May-Grünwald-Giemsa stain. Bone marrow smear: 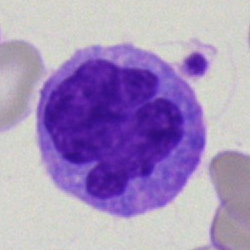
Q: What cell is this?
A: A monocyte.